Bone marrow aspirate smear — 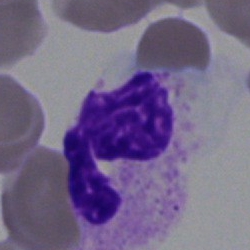
Classification: segmented neutrophil.